Bone marrow smear; May-Grünwald-Giemsa stain: 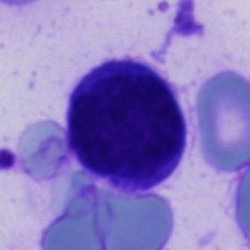Classification — unidentifiable cell.